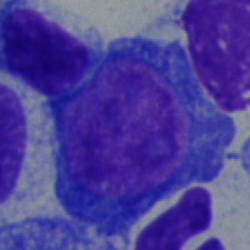 Morphology consistent with a pronormoblast.